Peripheral blood film:
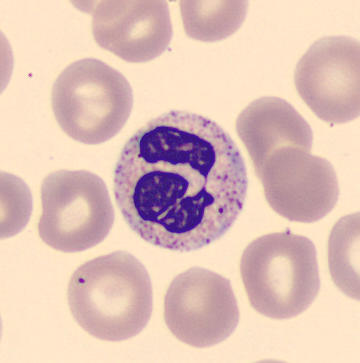 This is a neutrophil (segmented).